250×250 px; bone marrow aspirate smear
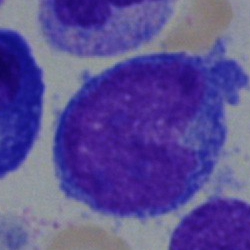
Blast cell.